Bone marrow smear. May-Grünwald-Giemsa/Pappenheim stain. Cropped around one cell.
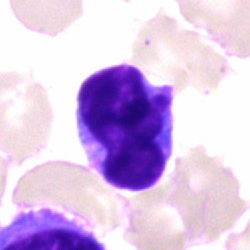
The cell shown is a lymphocyte.